Peripheral blood film; single-cell crop: 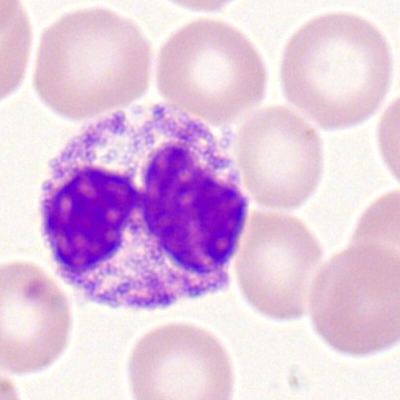
Specimen: peripheral blood smear.
Cell: polymorphonuclear neutrophil.